Bone marrow aspirate smear:
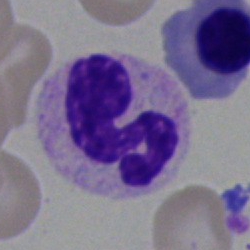

Cell at the center identified as a neutrophil (segmented).